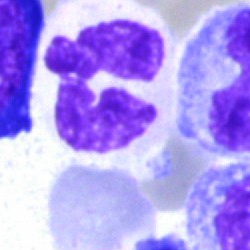
Classification = segmented neutrophil.